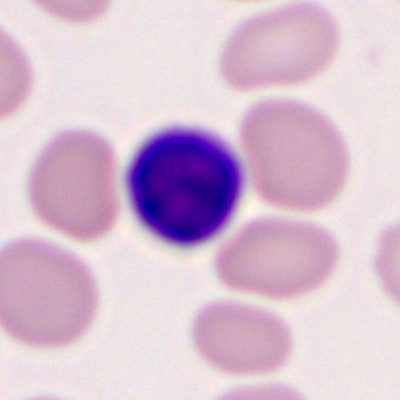

Specimen: peripheral blood smear.
Cell type: typical lymphocyte.
Lineage: lymphoid.